Bone marrow smear; cropped around one cell.
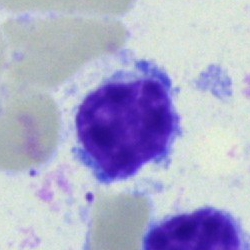

Q: What is shown here?
A: Lymphocyte.